250×250 px. Bone marrow aspirate smear — 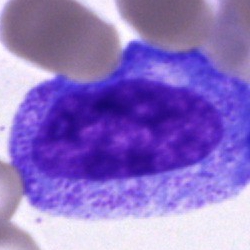Morphological class — progranulocyte.